Bone marrow aspirate smear:
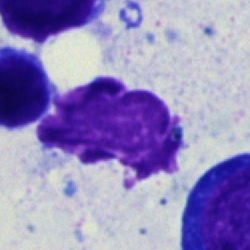The classification is artifact.